250×250 px · bone marrow smear: 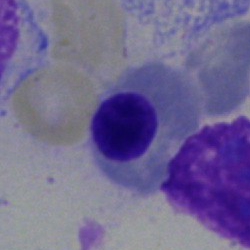 Nucleated red blood cell.